100× oil immersion; peripheral blood smear: 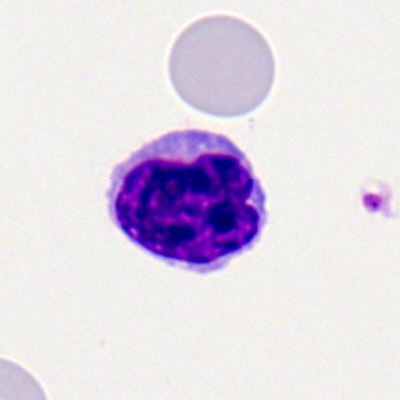 Q: What type of cell is this?
A: A typical lymphocyte.